Bone marrow smear: 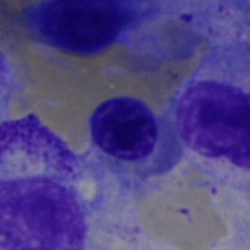Showing a normoblast.